Field centered on one cell · bone marrow aspirate smear — 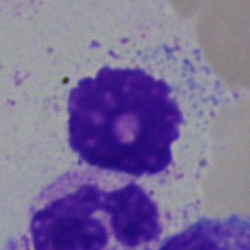

An artifact.